Bone marrow aspirate smear.
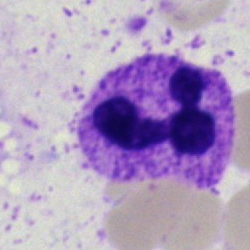
Morphology — segmented neutrophil.